40× objective, oil immersion · bone marrow aspirate smear
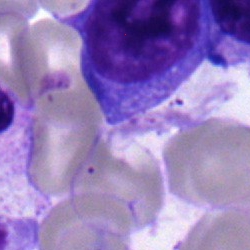 The cell shown is a plasmacyte.